Peripheral blood smear.
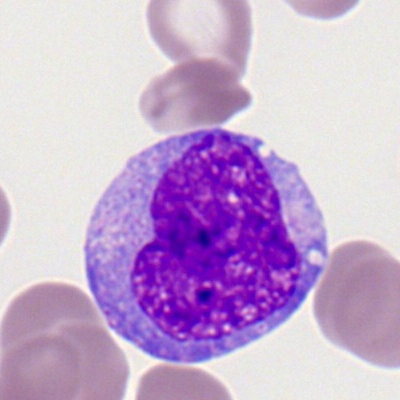

The cell shown is a monocyte.